Bone marrow smear · 250×250 px · 40× oil immersion.
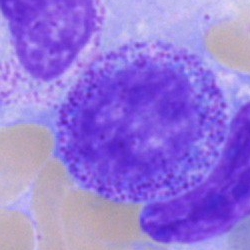
Specimen: bone marrow aspirate smear.
Classification: progranulocyte.
Lineage: myeloid.